Bone marrow aspirate smear:
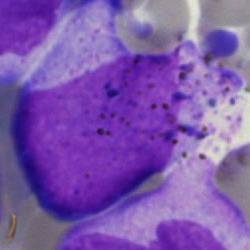
Cell type = blast.